Bone marrow smear: 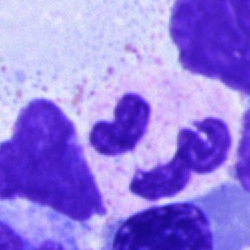Q: What is the morphological classification of this cell?
A: A polymorphonuclear neutrophil.